Bone marrow smear · May-Grünwald-Giemsa/Pappenheim stain:
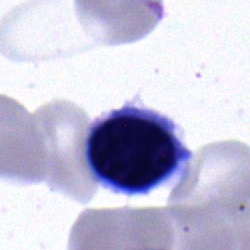
This is a nucleated red blood cell.